Bone marrow aspirate smear; field centered on one cell; 250 by 250 pixels.
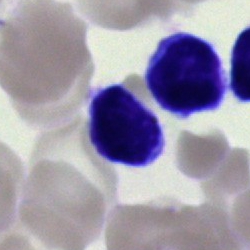

Morphological class: lymphocyte.